Bone marrow aspirate smear. 250×250:
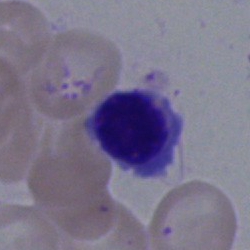Q: What is the morphological classification of this cell?
A: Nucleated red cell.